Peripheral blood film — 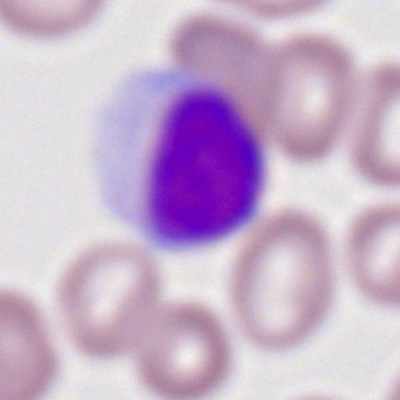Specimen: peripheral blood smear.
Classification: lymphocyte.
Lineage: lymphoid.